100× oil immersion; 400 by 400 pixels; peripheral blood smear — 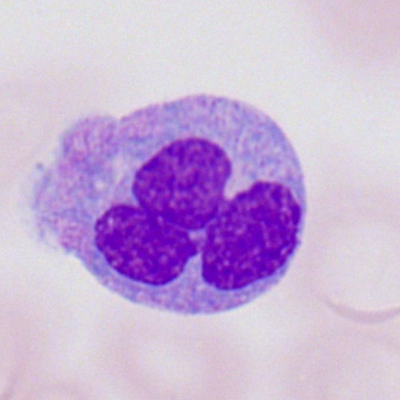

Morphological class = monocyte.